Bone marrow aspirate smear: 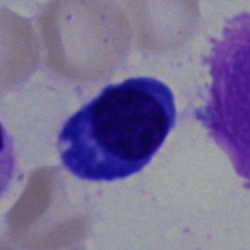
Cell type: plasma cell.